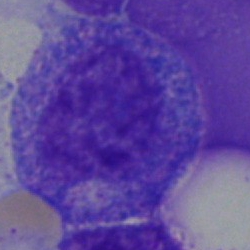Morphological class: progranulocyte.